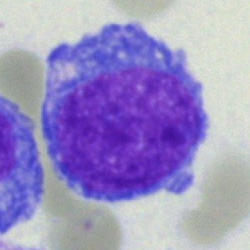

Q: What cell is this?
A: It is a blast cell.